MGG-stained. Bone marrow smear. 250 by 250 pixels:
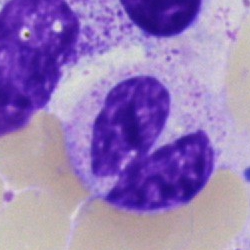
Showing a neutrophil (segmented).